Bone marrow aspirate smear:
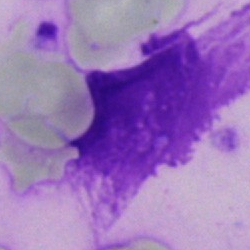
The cell shown is an artifact.